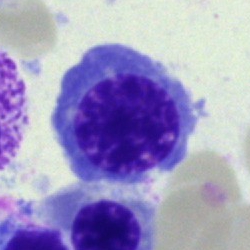Impression — normoblast.